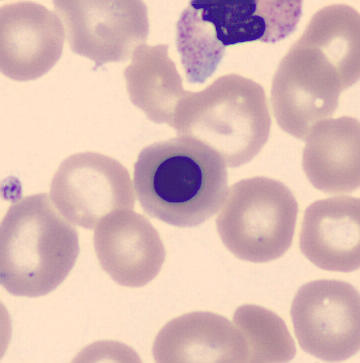 The morphological class is normoblast.

Image: Image size 360×363 · peripheral blood film.